Bone marrow aspirate smear.
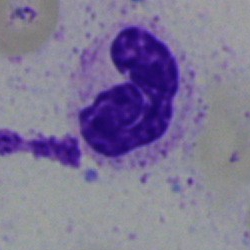

Impression → stab cell.